Automated cell imaging (CellaVision DM96); peripheral blood smear; image size 360×363: 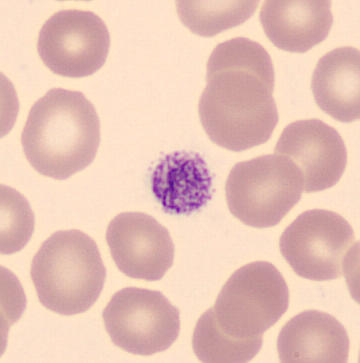 Morphology → platelet.